Bone marrow smear:
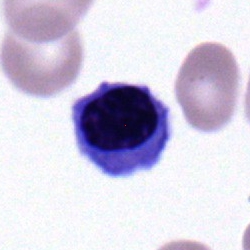

Morphological class — lymphocyte.